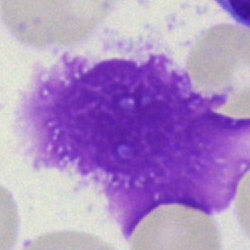
The morphological class is artifact.